Bone marrow smear:
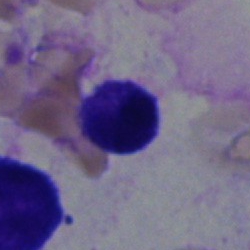

Specimen: bone marrow smear.
Morphological class: lymphocyte.
Lineage: lymphoid.